Bone marrow smear: 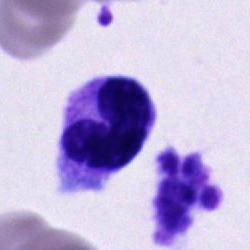Morphology consistent with a polymorphonuclear neutrophil.